Single-cell crop. Bone marrow smear:
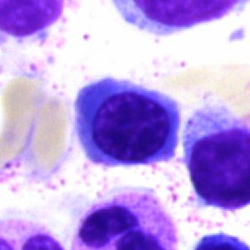 Nucleated red cell.